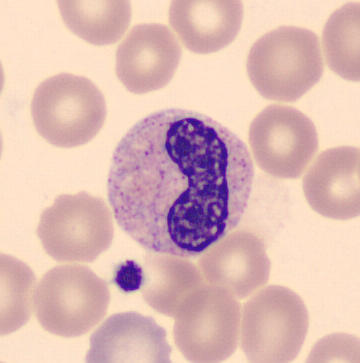
Specimen: peripheral blood film.
Morphological class: neutrophil (band).
Lineage: myeloid.